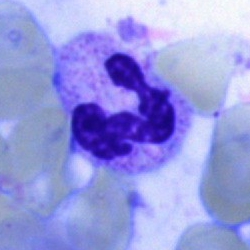Impression — segmented neutrophil.